Bone marrow smear; May-Grünwald-Giemsa/Pappenheim stain
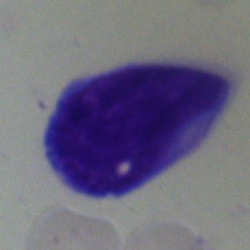
This is a blast.